Bone marrow smear. May-Grünwald-Giemsa stain — 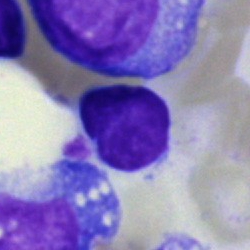 Impression — lymphocyte.